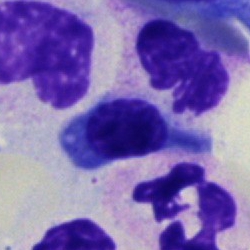 A normoblast.